Bone marrow smear:
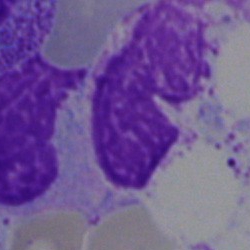
Impression — artefact.